Single-cell crop. Brightfield microscopy, 40× oil immersion. Bone marrow aspirate smear — 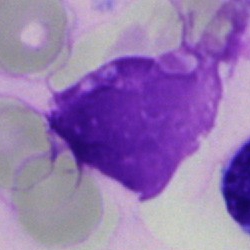
Morphological class — artefact.